Bone marrow aspirate smear: 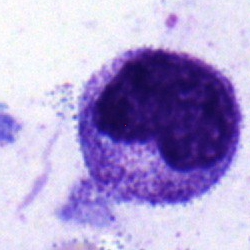A metamyelocyte.